Bone marrow aspirate smear.
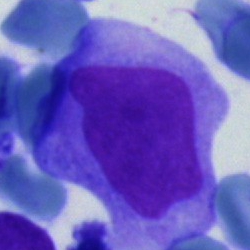The cell shown is a blast.